Bone marrow smear: 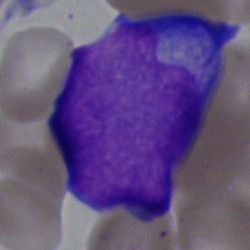
Classification = blast.